Bone marrow aspirate smear:
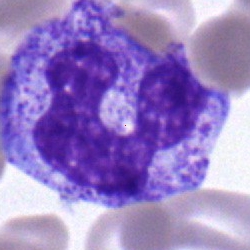

{"cell_type": "band-form neutrophil"}